Bone marrow aspirate smear; 40× objective, oil immersion.
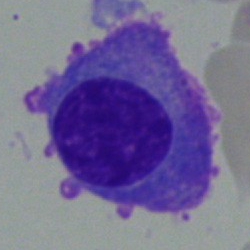Morphological class — plasmacyte.